Bone marrow smear: 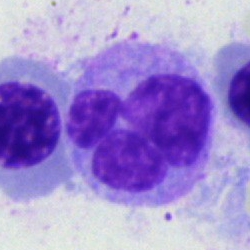Monocyte.